Bone marrow smear
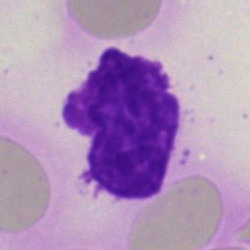Specimen: bone marrow aspirate smear.
Classification: artifact.